Bone marrow smear; 40× oil immersion; Pappenheim-stained — 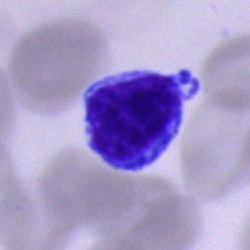 Cell type = lymphocyte.